40× objective, oil immersion · May-Grünwald-Giemsa stain · bone marrow smear:
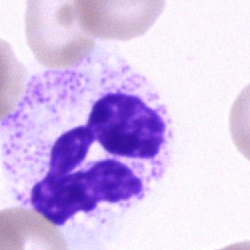

The morphological class is segmented neutrophil.